Romanowsky-type stain. Peripheral blood smear — 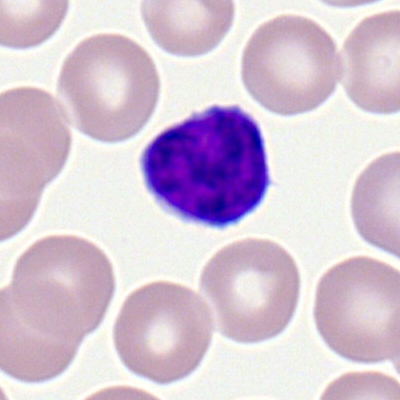
Cell — typical lymphocyte.